Bone marrow smear.
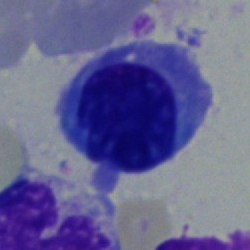

Specimen: bone marrow smear.
Cell: erythroblast.
Lineage: erythroid.